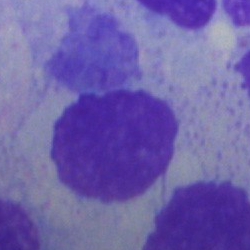
Cell type = artifact.